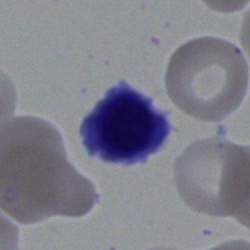 Impression → erythroblast.